Peripheral blood film
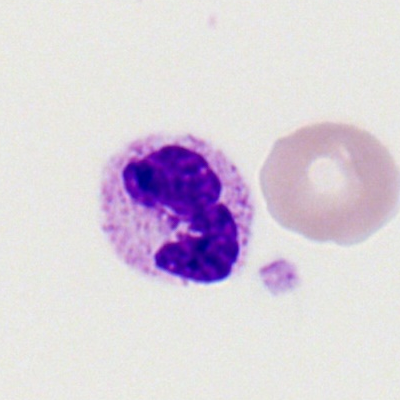 Q: What cell is this?
A: A segmented neutrophil.